Peripheral blood smear: 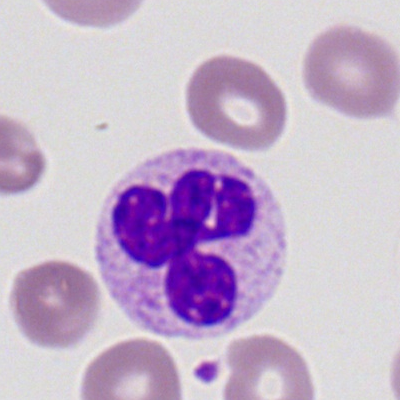Q: Which cell type is shown here?
A: It is a neutrophil (segmented).